Bone marrow aspirate smear:
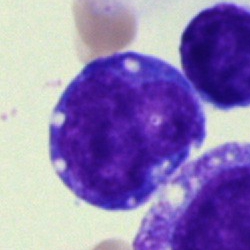 Classification — blast.